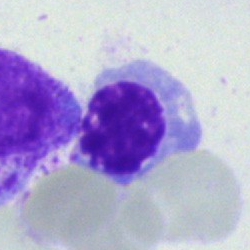 Q: What is the morphological classification of this cell?
A: This is a nucleated red blood cell.